Peripheral blood smear; single-cell crop.
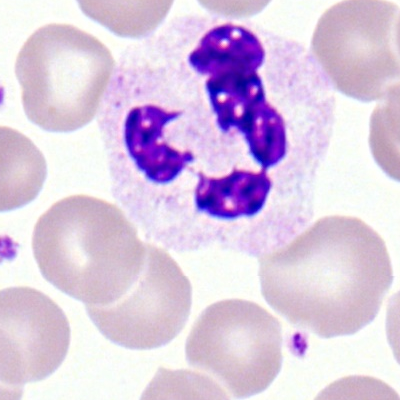
Q: What is shown here?
A: This is a polymorphonuclear neutrophil.